Bone marrow smear · Pappenheim-stained · 250×250 px:
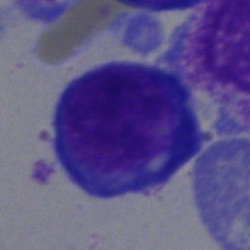Specimen: bone marrow smear.
Classification: pronormoblast.
Lineage: erythroid.